Bone marrow aspirate smear.
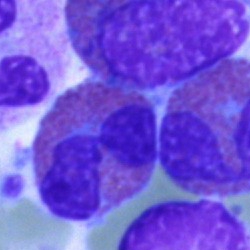
The cell is eosinophil.